Peripheral blood film — 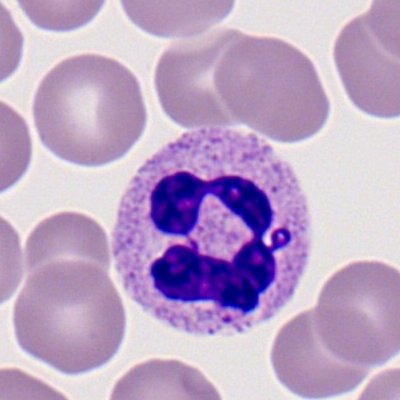

Morphological class — segmented neutrophil.